Bone marrow smear — 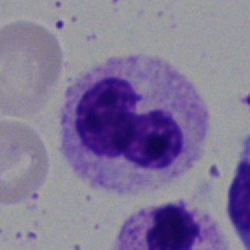A neutrophil (segmented).